Cell of interest centered in the field. Bone marrow aspirate smear:
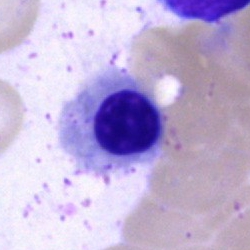

Q: What cell is this?
A: Erythroblast.